Bone marrow aspirate smear
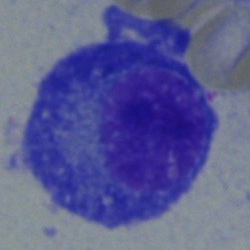Showing a plasmacyte.